Bone marrow smear
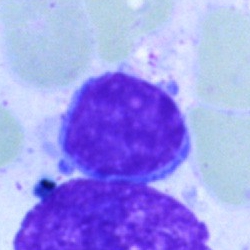
Morphological class — lymphocyte.